Bone marrow smear: 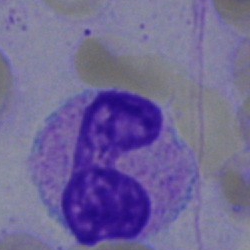
Neutrophil (band).